Bone marrow aspirate smear; cell of interest centered in the field
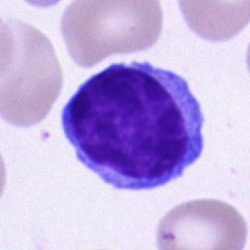 Morphological class: lymphocyte.